Bone marrow aspirate smear — 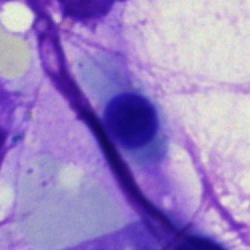 Cell: erythroblast.